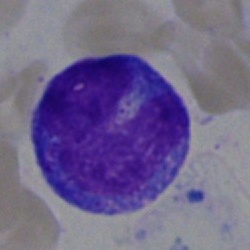The cell shown is a monocyte.